250 by 250 pixels; bone marrow aspirate smear — 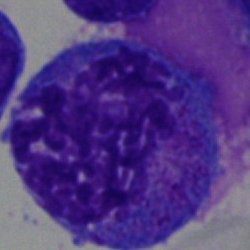
Classification = promyelocyte.